May-Grünwald-Giemsa stain; bone marrow smear
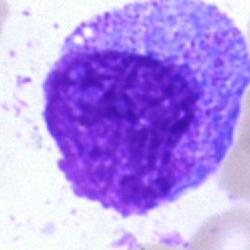Impression → promyelocyte.